Bone marrow aspirate smear: 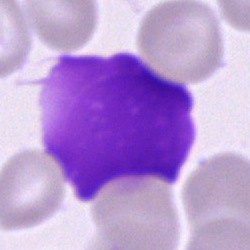

Showing an artefact.